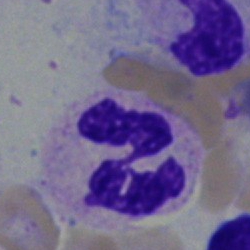
Specimen: bone marrow smear.
Cell type: neutrophil (segmented).
Lineage: myeloid.